Bone marrow aspirate smear: 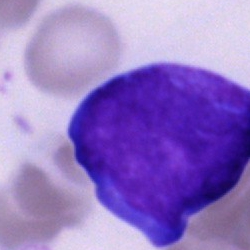 Q: What is the morphological classification of this cell?
A: A blast.